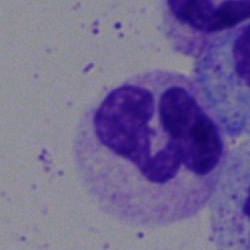
{"cell_type": "segmented neutrophil", "lineage": "myeloid"}